Bone marrow aspirate smear. 250×250. Field centered on one cell: 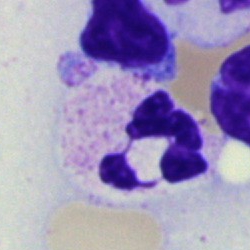
Q: What is shown here?
A: This is a polymorphonuclear neutrophil.